Bone marrow aspirate smear:
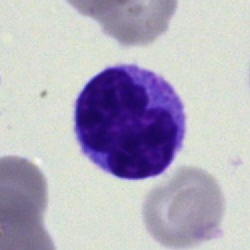
Q: Identify the cell.
A: Lymphocyte.